Pappenheim-stained · bone marrow aspirate smear · cell of interest centered in the field: 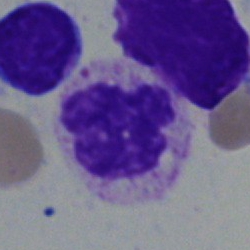Morphology consistent with a segmented neutrophil.